Bone marrow smear. 40× objective, oil immersion: 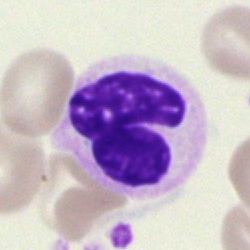 Neutrophil (segmented).